Bone marrow smear:
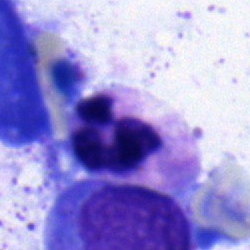
Specimen: bone marrow aspirate smear.
Cell: polymorphonuclear neutrophil.
Lineage: myeloid.